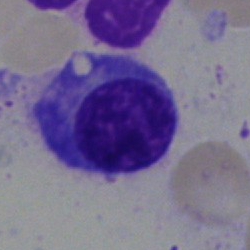

Cell = plasmacyte.